Field centered on one cell; bone marrow smear — 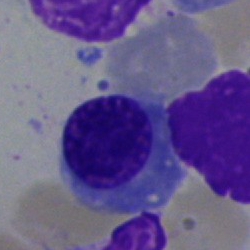

Q: What is the morphological classification of this cell?
A: A nucleated red blood cell.